Bone marrow smear; 40× oil immersion
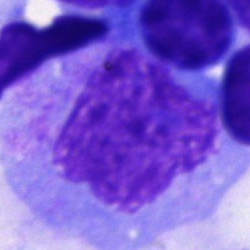
Showing an unidentifiable cell.